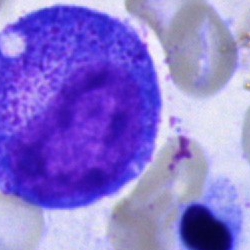 {"cell_type": "progranulocyte", "lineage": "myeloid"}